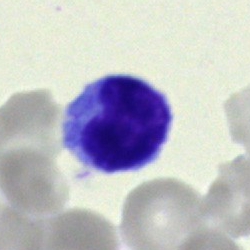 Cell = lymphocyte.